250×250 px · bone marrow smear
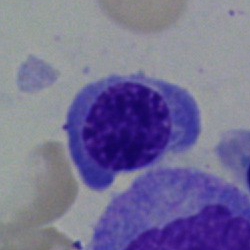 Showing a nucleated red blood cell.